Bone marrow aspirate smear.
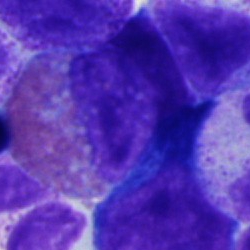 Morphology consistent with an eosinophil.